Cell of interest centered in the field; bone marrow smear.
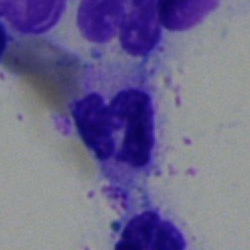
{"cell_type": "segmented neutrophil"}